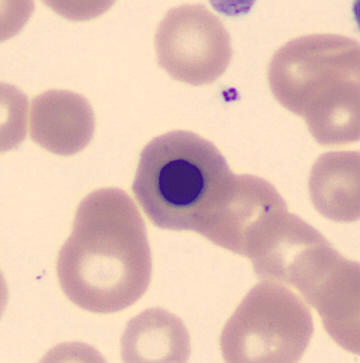

Morphological class = nucleated red cell.